Peripheral blood film:
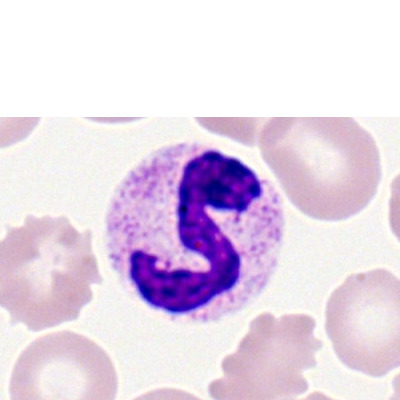
Specimen: peripheral blood smear.
Classification: polymorphonuclear neutrophil.